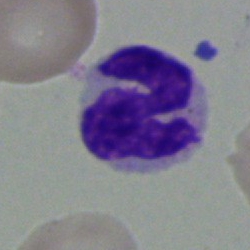

Morphology — neutrophil (segmented).